250×250 px · bone marrow aspirate smear:
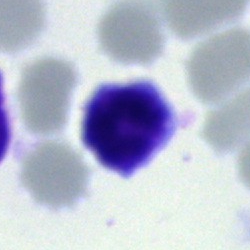

Q: What cell is this?
A: It is a lymphocyte.